Bone marrow aspirate smear:
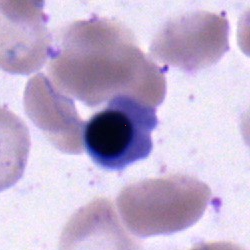 Classification = nucleated red cell.